Bone marrow aspirate smear — 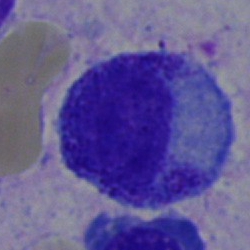A myelocyte.